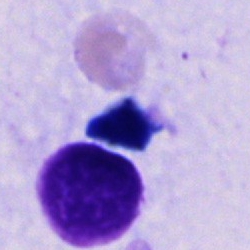

Morphological class — unidentifiable cell.